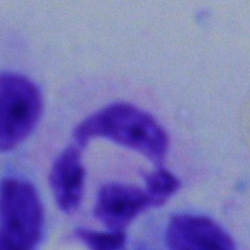
Bone marrow smear showing a neutrophil (segmented).